Peripheral blood film; image size 400×400:
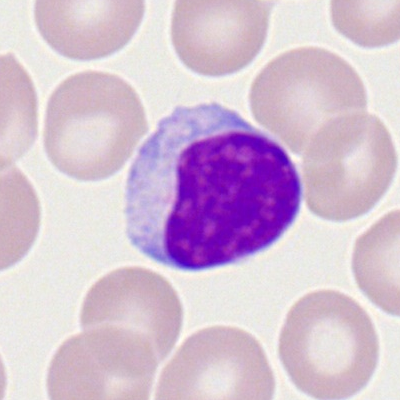
Specimen: peripheral blood film.
Classification: typical lymphocyte.
Lineage: lymphoid.